Bone marrow smear.
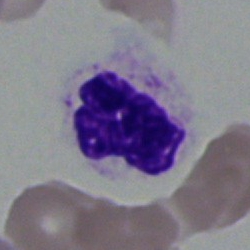 Classification = polymorphonuclear neutrophil.